Bone marrow aspirate smear. Image size 250×250
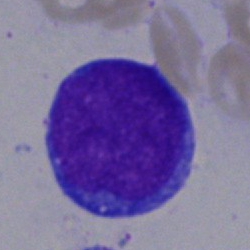 Specimen: bone marrow aspirate smear.
Cell type: blast cell.